Peripheral blood smear — 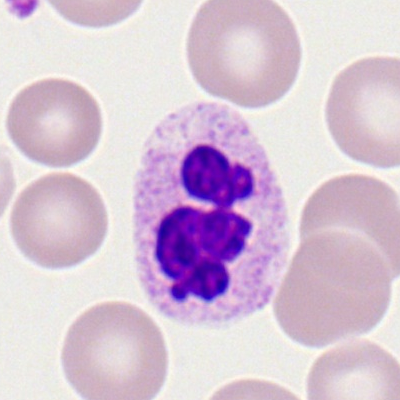 The cell is segmented neutrophil.